Bone marrow aspirate smear: 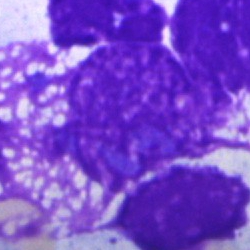Cell at the center identified as an artefact.